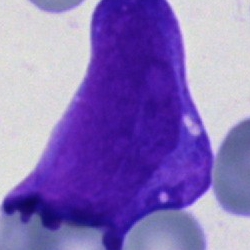The cell type is blast cell.